Bone marrow aspirate smear — 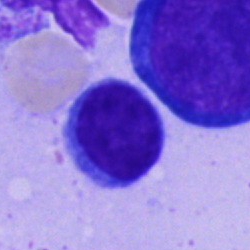

Specimen: bone marrow aspirate smear.
Morphological class: lymphocyte.
Lineage: lymphoid.